Bone marrow smear. MGG-stained.
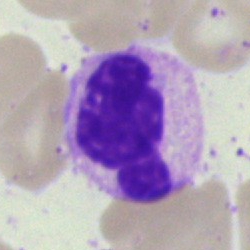

Impression → polymorphonuclear neutrophil.